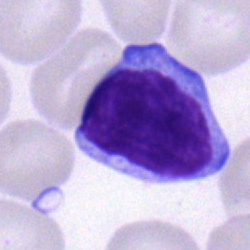
Bone marrow aspirate smear, cell at the center — lymphocyte.